Peripheral blood film.
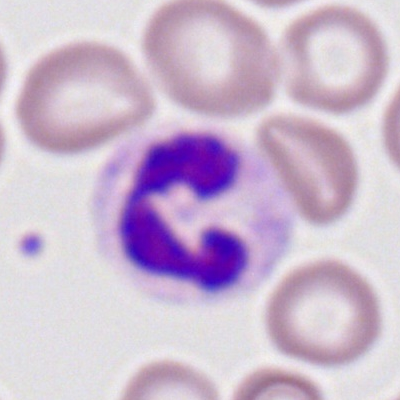

Specimen: peripheral blood film.
Morphological class: segmented neutrophil.
Lineage: myeloid.